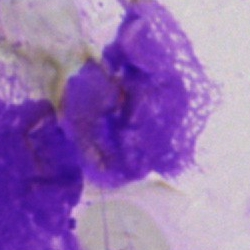 Bone marrow aspirate smear, cell at the center — artefact.